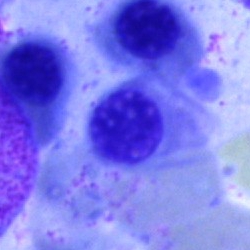
{"cell_type": "nucleated red blood cell"}